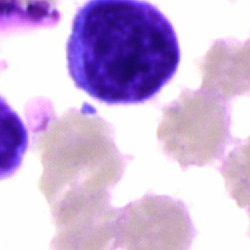
Morphological class: lymphocyte.